250×250 · bone marrow aspirate smear.
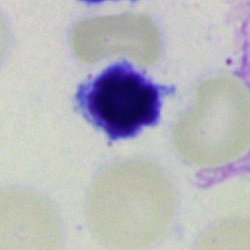Cell at the center identified as a lymphocyte.